May-Grünwald-Giemsa stain; bone marrow smear: 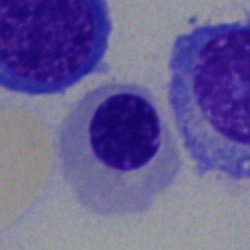 Morphological class = nucleated red blood cell.